Brightfield microscopy, 40× oil immersion. Bone marrow aspirate smear
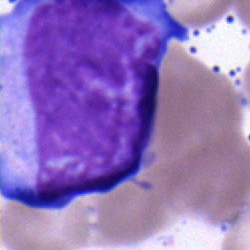

This is a blast.